Peripheral blood smear
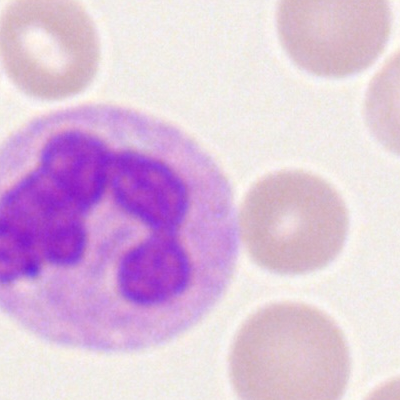
Morphology consistent with a neutrophil (segmented).